Brightfield microscopy, 40× oil immersion · bone marrow smear
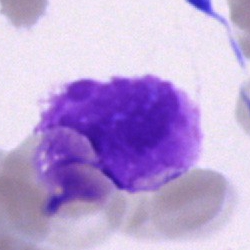Classification = artifact.